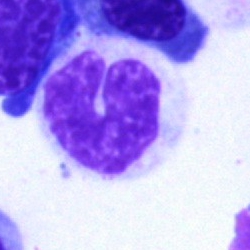
The cell type is stab cell.